May-Grünwald-Giemsa stain; bone marrow smear
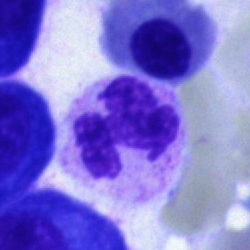 Specimen: bone marrow smear.
Classification: segmented neutrophil.
Lineage: myeloid.